Bone marrow aspirate smear
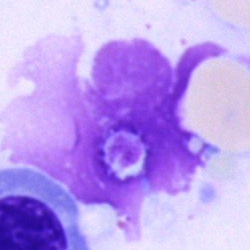

Morphology → artefact.